Bone marrow aspirate smear — 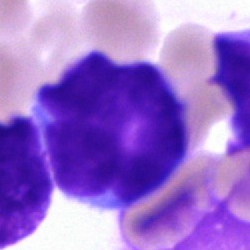

Classification: blast.